Bone marrow aspirate smear: 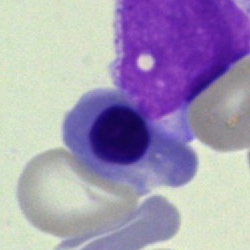
Q: Which cell type is shown here?
A: An erythroblast.